Bone marrow aspirate smear — 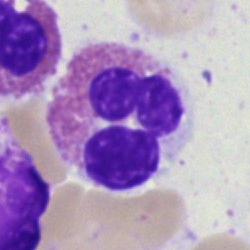
Cell at the center identified as an eosinophil.